Bone marrow aspirate smear — 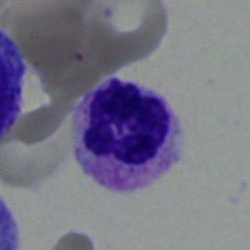
Cell type: polymorphonuclear neutrophil.